Bone marrow aspirate smear; MGG-stained — 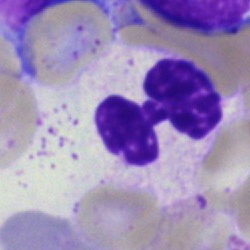 {"cell_type": "polymorphonuclear neutrophil", "lineage": "myeloid"}